Bone marrow aspirate smear:
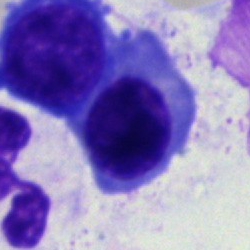Impression → normoblast.